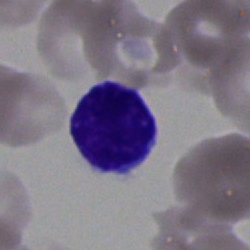
Classification — lymphocyte.